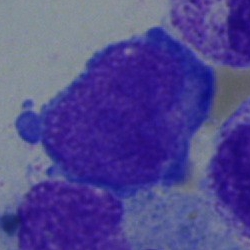
Q: What is the morphological classification of this cell?
A: This is a blast cell.